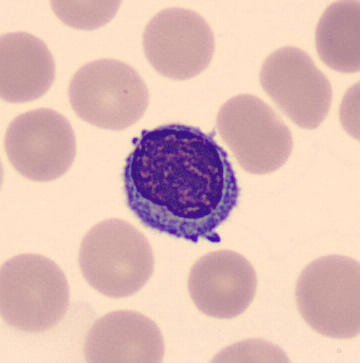Lymphocyte.

360 by 363 pixels · peripheral blood film · CellaVision DM96 digital cell image.